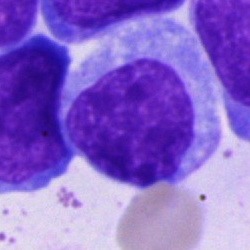 Q: What is shown here?
A: This is an unidentifiable cell.